Bone marrow aspirate smear · May-Grünwald-Giemsa stain · 40× oil immersion
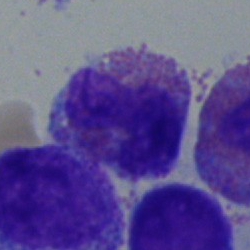Morphology consistent with an eosinophilic granulocyte.